40× oil immersion. Bone marrow aspirate smear
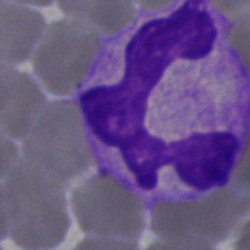Morphology consistent with a polymorphonuclear neutrophil.